Single-cell crop · bone marrow smear — 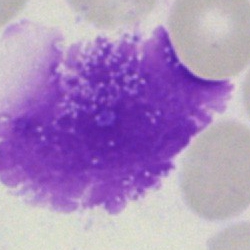

Morphology — artifact.